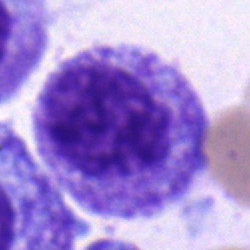
Morphology consistent with a myelocyte.